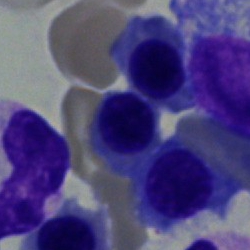
Q: Which cell type is shown here?
A: It is a nucleated red cell.